Bone marrow aspirate smear:
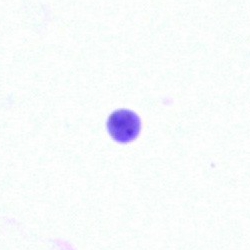

Cell type = artefact.